Bone marrow smear; Pappenheim-stained; single-cell crop — 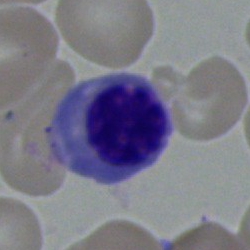

Nucleated red blood cell.